Image size 250×250. Bone marrow aspirate smear
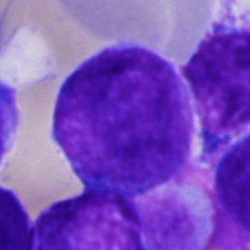 Q: What type of cell is this?
A: This is a blast.